May-Grünwald-Giemsa stain. Bone marrow aspirate smear.
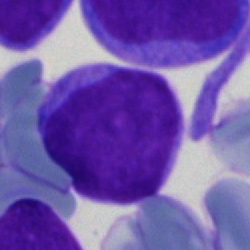 Morphology → blast.